Bone marrow aspirate smear · brightfield, 40× oil-immersion objective: 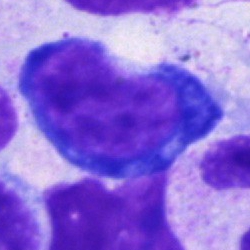 The cell type is proerythroblast.